May-Grünwald-Giemsa stain · bone marrow aspirate smear · field centered on one cell:
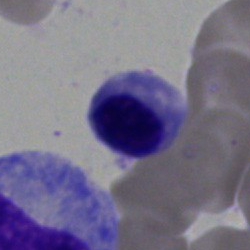
Morphology → nucleated red blood cell.